40× oil immersion; bone marrow smear: 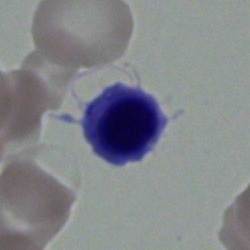 {"cell_type": "erythroblast", "lineage": "erythroid"}